Bone marrow aspirate smear. 40× objective, oil immersion: 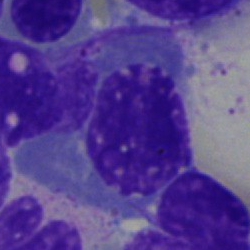 Cell at the center identified as an erythroblast.